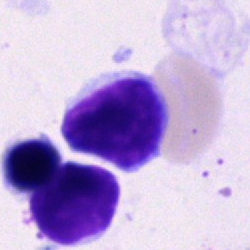The cell shown is a lymphocyte.